Peripheral blood film
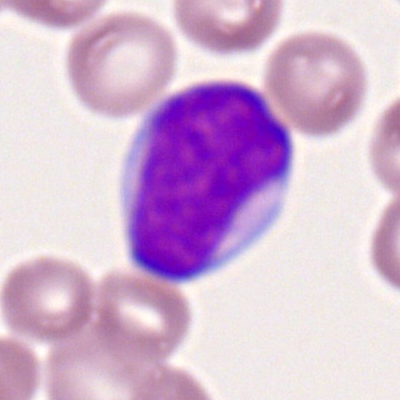 Q: What is shown here?
A: A myeloid blast.